Bone marrow aspirate smear; MGG-stained: 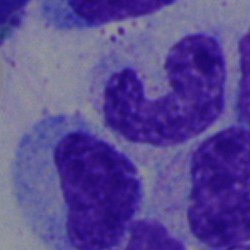
Morphology → band-form neutrophil.